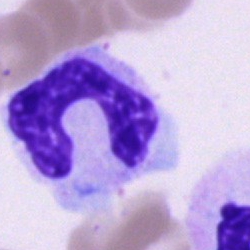

Specimen: bone marrow aspirate smear.
Cell: band-form neutrophil.
Lineage: myeloid.